Bone marrow aspirate smear. Brightfield microscopy, 40× oil immersion.
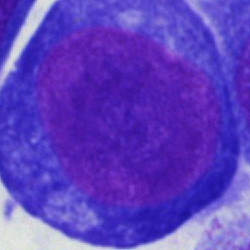A pronormoblast.